Bone marrow smear · single-cell crop: 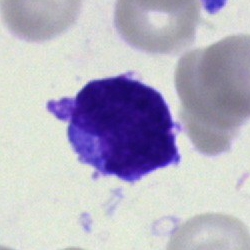

Morphology consistent with a blast cell.